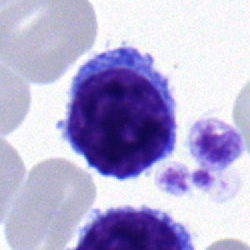Lymphocyte.